Bone marrow aspirate smear.
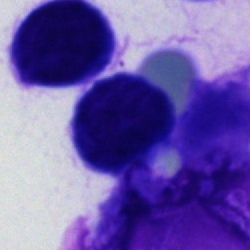
Showing an unidentifiable cell.